Bone marrow smear: 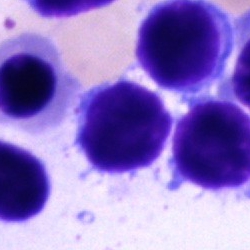

Impression — lymphocyte.